40× objective, oil immersion. Bone marrow smear. Image size 250×250:
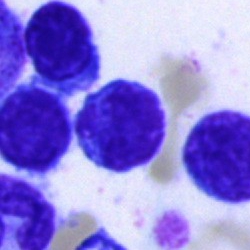

Q: What is the morphological classification of this cell?
A: This is a lymphocyte.